Cropped around one cell; image size 250×250; bone marrow smear.
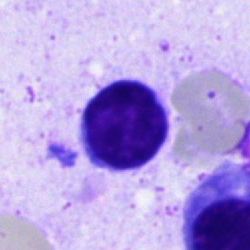

The cell shown is a lymphocyte.